Bone marrow aspirate smear: 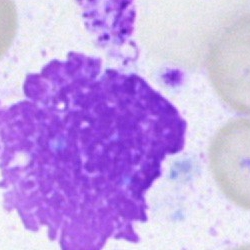
Cell at the center identified as an artifact.